Bone marrow aspirate smear
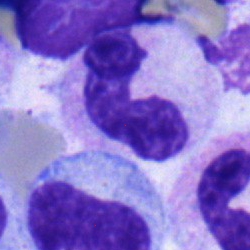
Cell type = stab cell.